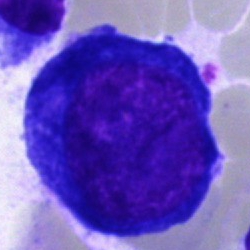Specimen: bone marrow smear.
Classification: pronormoblast.
Lineage: erythroid.